250×250 px; bone marrow aspirate smear — 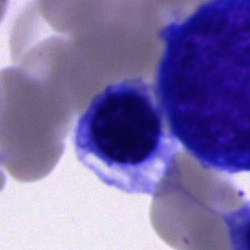

Specimen: bone marrow smear.
Cell type: unidentifiable cell.